Bone marrow aspirate smear; cell of interest centered in the field.
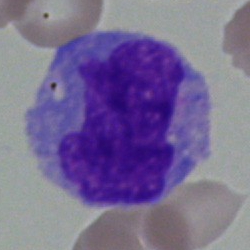
Cell — monocyte.